Bone marrow aspirate smear:
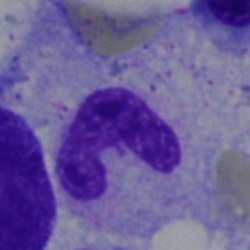
This is a band-form neutrophil.